Bone marrow smear.
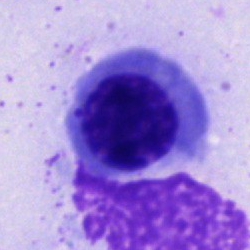
The cell shown is an erythroblast.